Bone marrow smear; cropped around one cell; 250×250 px:
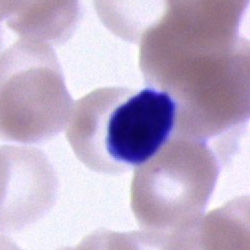An unidentifiable cell.